Bone marrow aspirate smear
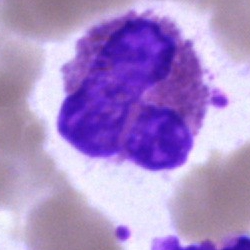Cell — eosinophil.